Bone marrow aspirate smear — 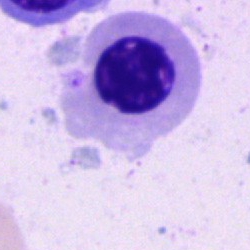
Q: What type of cell is this?
A: This is a nucleated red cell.